Bone marrow smear; image size 250×250; brightfield microscopy, 40× oil immersion:
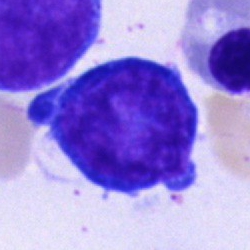 Showing a proerythroblast.